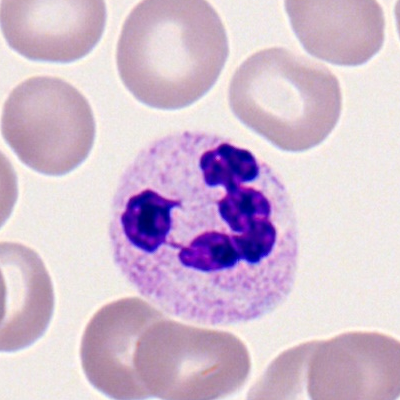Q: What is shown here?
A: It is a segmented neutrophil.